Pappenheim-stained. Bone marrow aspirate smear — 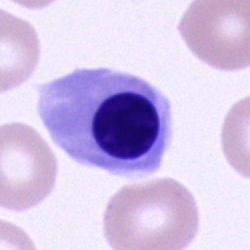Nucleated red cell.